Bone marrow smear: 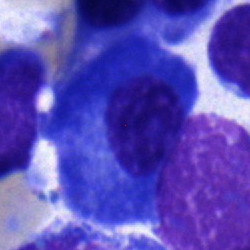

{"cell_type": "plasmacyte", "lineage": "lymphoid"}